Peripheral blood smear — 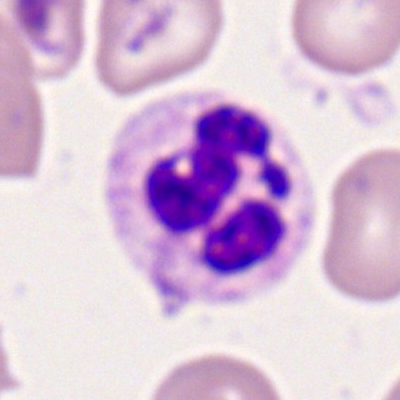 {"cell_type": "polymorphonuclear neutrophil", "lineage": "myeloid"}